Bone marrow aspirate smear. MGG-stained
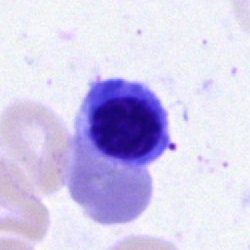Q: What type of cell is this?
A: A nucleated red cell.